Bone marrow smear — 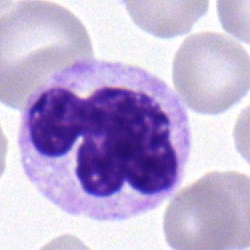 This is a neutrophil (segmented).